Romanowsky-type stain; peripheral blood film; 100× oil immersion, 14.14 px/µm
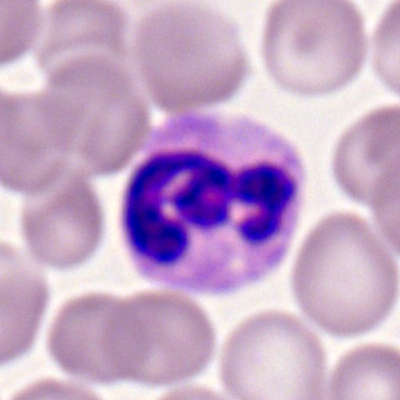

{"cell_type": "segmented neutrophil", "lineage": "myeloid"}